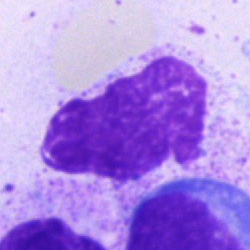
Q: What is shown here?
A: An artefact.